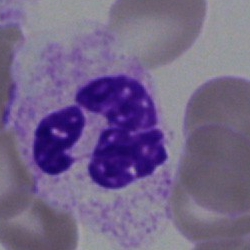 Morphological class: polymorphonuclear neutrophil.